Bone marrow aspirate smear — 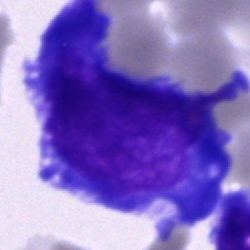 Q: What cell is this?
A: Blast.